Bone marrow aspirate smear.
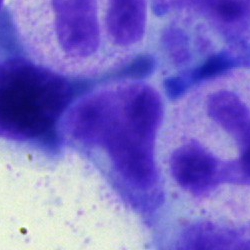
Specimen: bone marrow smear.
Cell: lymphocyte.
Lineage: lymphoid.